Peripheral blood smear · CellaVision DM96 digital cell image.
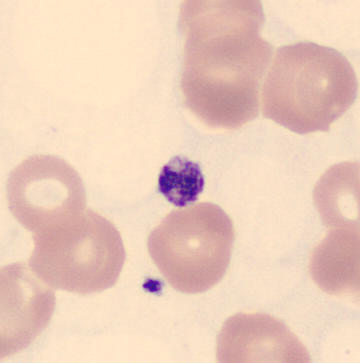 {"cell_type": "platelet"}